Bone marrow aspirate smear: 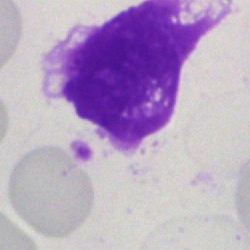Impression — artifact.